100× objective, oil immersion; peripheral blood film: 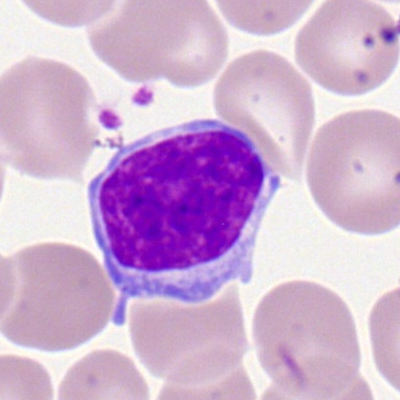 Q: Identify the cell.
A: This is a lymphocyte.